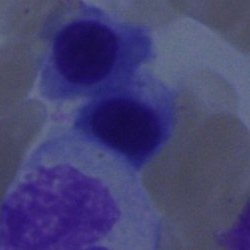 Q: What is shown here?
A: A nucleated red blood cell.